250 by 250 pixels. May-Grünwald-Giemsa stain. Bone marrow aspirate smear:
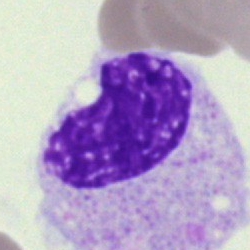 Cell type — metamyelocyte.